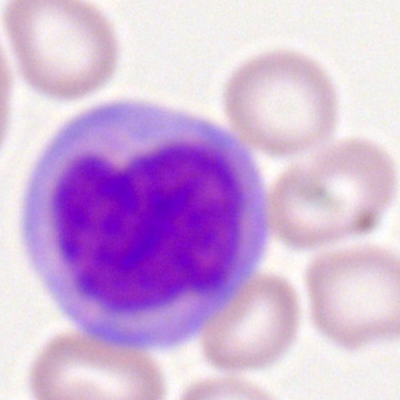 A monocyte on a peripheral blood smear.